Bone marrow smear.
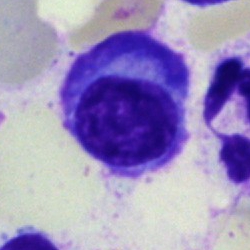 This is a plasmacyte.